Bone marrow smear.
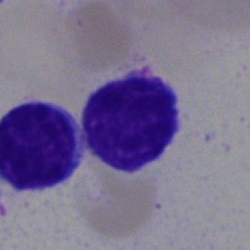
Showing a lymphocyte.